Bone marrow smear; field centered on one cell:
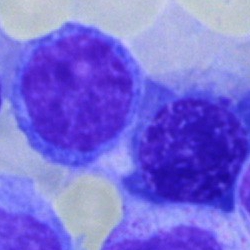Lymphocyte.